Peripheral blood film · 400×400 px:
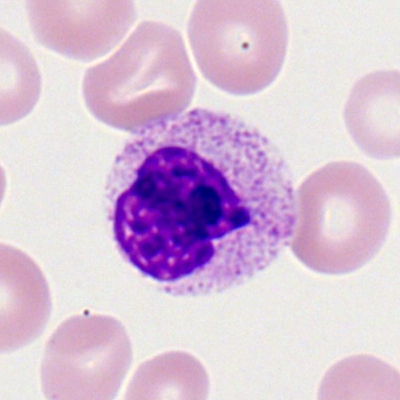
Specimen: peripheral blood film.
Morphological class: neutrophil (segmented).